Bone marrow smear:
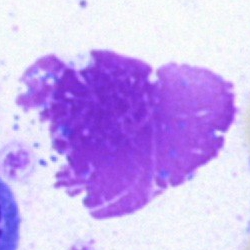 Morphology consistent with an artefact.